Bone marrow smear:
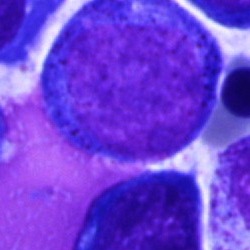
Cell at the center identified as a pronormoblast.